40× objective, oil immersion · bone marrow smear · field centered on one cell.
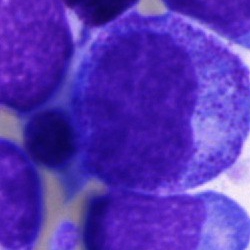

The cell shown is a promyelocyte.